Bone marrow aspirate smear. Brightfield, 40× oil-immersion objective. 250×250 px
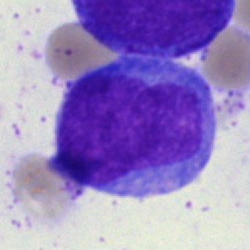
A blast.